Bone marrow aspirate smear
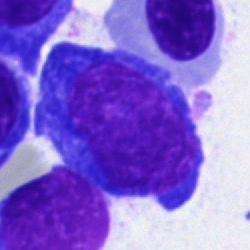 Q: What cell is this?
A: A blast.